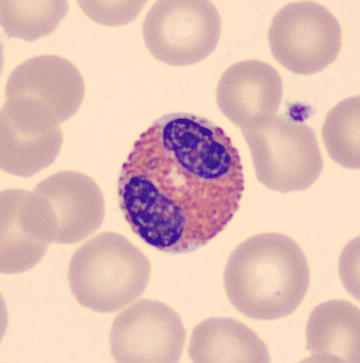

The cell shown is an eosinophilic granulocyte.

Acquisition: Peripheral blood smear; imaged on a CellaVision DM96 analyser.